Peripheral blood film. Romanowsky stain. Single-cell crop.
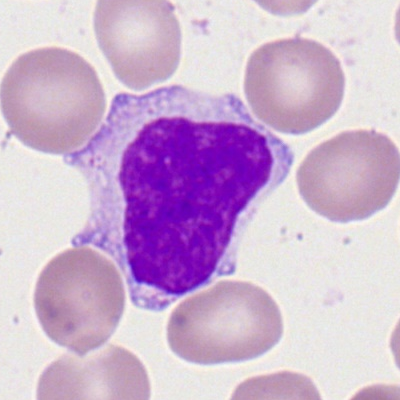
Specimen: peripheral blood film.
Cell type: lymphocyte.